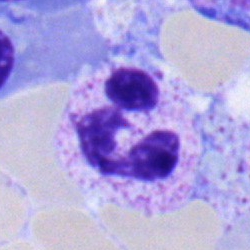Q: What is shown here?
A: Neutrophil (segmented).